Bone marrow aspirate smear. Field centered on one cell. 250×250 px: 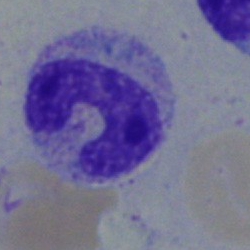

Morphological class: neutrophil (band).